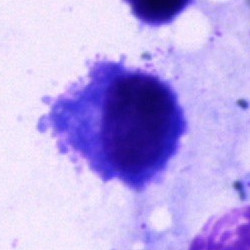

Q: What type of cell is this?
A: Plasma cell.